Bone marrow smear.
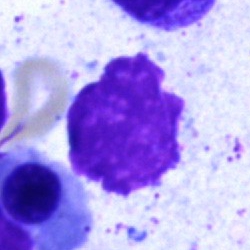 {"cell_type": "artefact"}